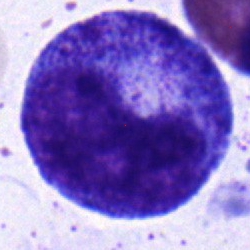
Morphology consistent with a promyelocyte.